MGG-stained; bone marrow smear
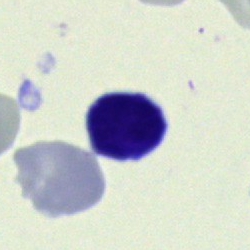

Impression — lymphocyte.